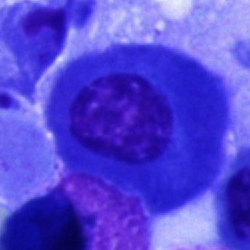 Specimen: bone marrow aspirate smear.
Cell: plasma cell.